Bone marrow aspirate smear.
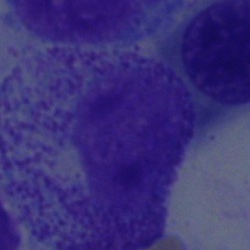
A myelocyte.